Bone marrow aspirate smear:
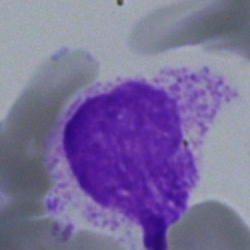{"cell_type": "myelocyte"}